Bone marrow smear
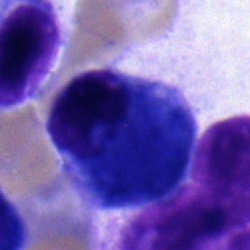Classification — plasma cell.